Bone marrow aspirate smear; cropped around one cell.
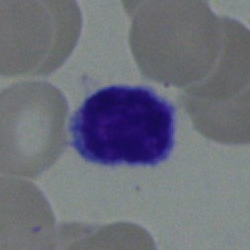
Q: Which cell type is shown here?
A: This is a lymphocyte.